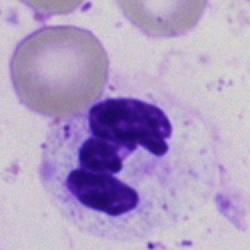
Morphological class = neutrophil (segmented).